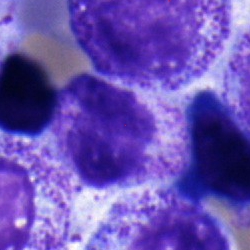 Classification: stab cell.